Bone marrow smear — 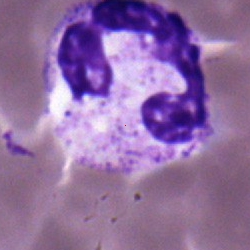Polymorphonuclear neutrophil.